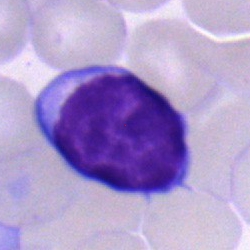 Specimen: bone marrow aspirate smear.
Morphological class: lymphocyte.
Lineage: lymphoid.